Bone marrow aspirate smear:
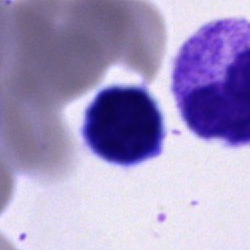
The cell is artefact.